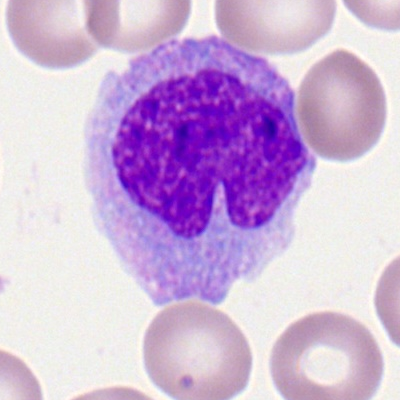Peripheral blood smear showing a monocyte.